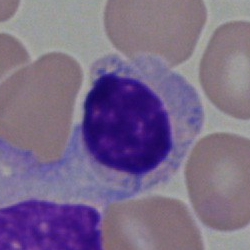

Classification — lymphocyte.